Bone marrow smear.
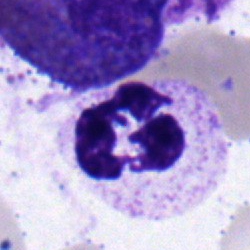
Cell at the center identified as a segmented neutrophil.